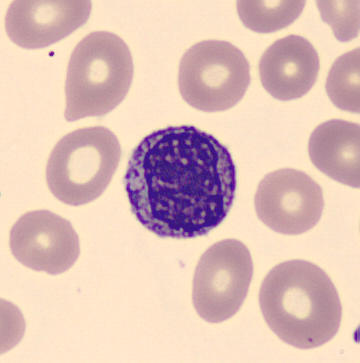 Classification — myelocyte.